Bone marrow aspirate smear. Cropped around one cell
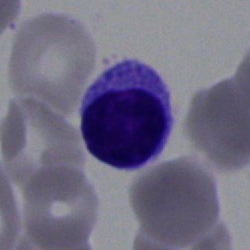

A lymphocyte.